Single-cell crop; 40× oil immersion; bone marrow aspirate smear:
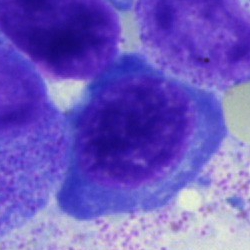The cell is nucleated red blood cell.